Brightfield microscopy, 40× oil immersion; bone marrow aspirate smear; 250 by 250 pixels — 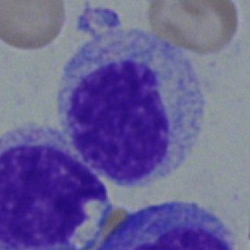This is a myelocyte.